MGG-stained; bone marrow smear — 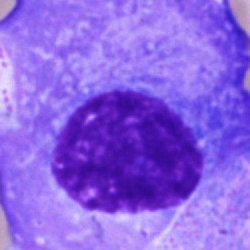Q: Which cell type is shown here?
A: It is a plasma cell.